Bone marrow smear: 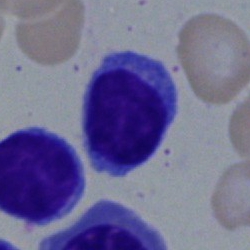

A lymphocyte.